Peripheral blood film.
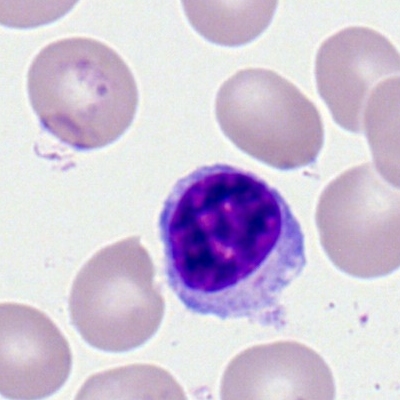
This is a lymphocyte.